Bone marrow aspirate smear; 40× objective, oil immersion — 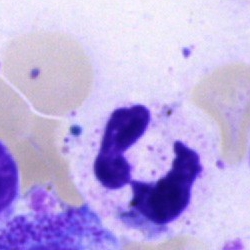
Specimen: bone marrow smear.
Classification: segmented neutrophil.
Lineage: myeloid.